Bone marrow smear — 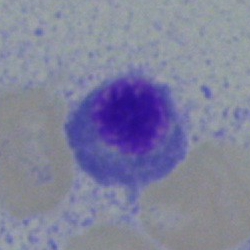
The cell is erythroblast.